Bone marrow smear.
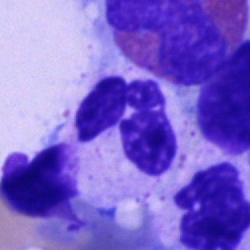
Impression → neutrophil (segmented).